Field centered on one cell; bone marrow aspirate smear; MGG-stained
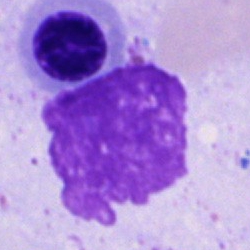 Q: What is shown here?
A: An artefact.